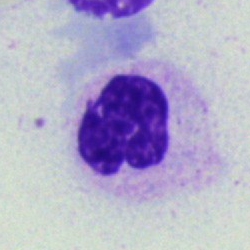Showing a polymorphonuclear neutrophil.